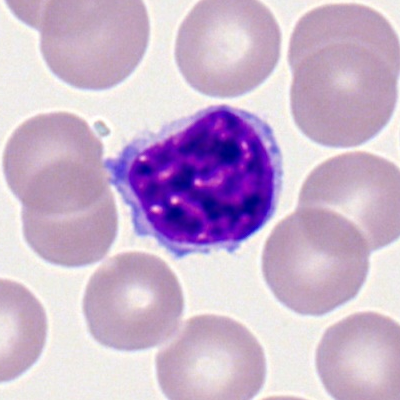
Classification — typical lymphocyte.